40× oil immersion · bone marrow aspirate smear
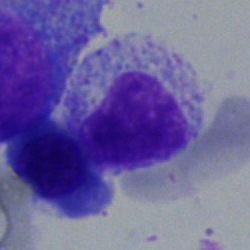Specimen: bone marrow aspirate smear.
Classification: myelocyte.
Lineage: myeloid.